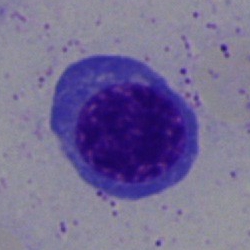 Classification — nucleated red blood cell.